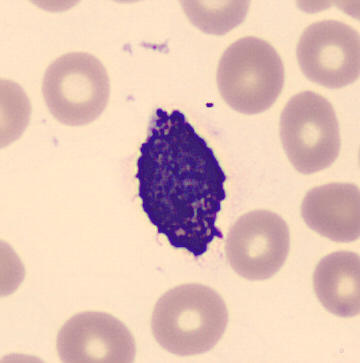 This is a basophil.

Acquisition: Peripheral blood film.